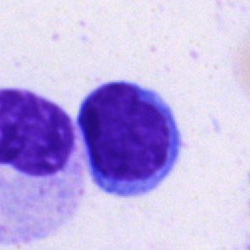
This is a lymphocyte.